Bone marrow aspirate smear:
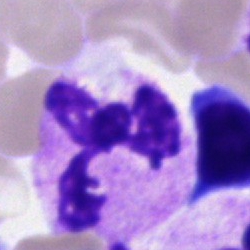
Morphological class = segmented neutrophil.